Bone marrow aspirate smear; single-cell crop; May-Grünwald-Giemsa stain: 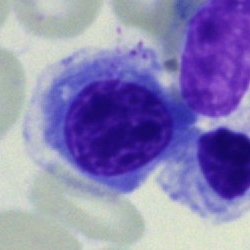This is a nucleated red blood cell.